Image size 250×250. MGG-stained. Bone marrow smear:
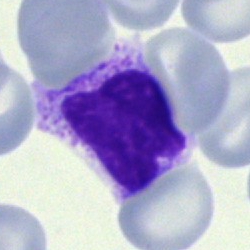

Specimen: bone marrow smear.
Classification: artifact.